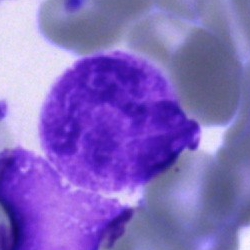Impression — artifact.